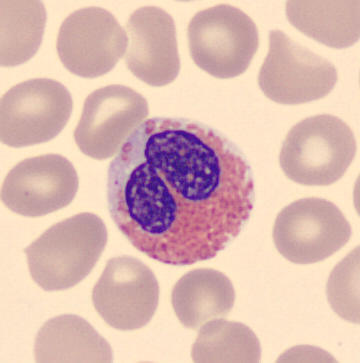 Single-cell crop · peripheral blood film. Morphology — eosinophilic granulocyte.